Bone marrow aspirate smear: 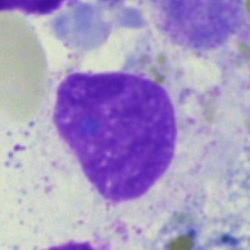

Cell at the center identified as an artefact.